250×250 px. Bone marrow smear — 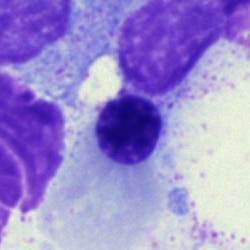 {"cell_type": "nucleated red cell", "lineage": "erythroid"}